Bone marrow aspirate smear — 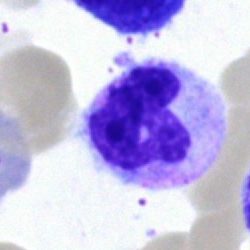
Q: What cell is this?
A: It is a polymorphonuclear neutrophil.